Bone marrow aspirate smear:
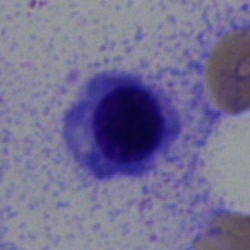This is a nucleated red cell.